Bone marrow aspirate smear.
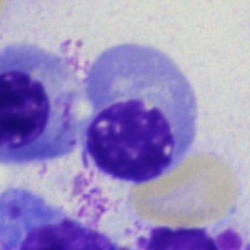 Erythroblast.